Bone marrow aspirate smear:
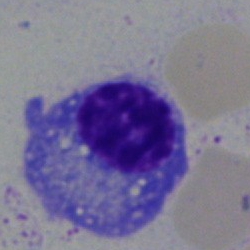 Showing a plasma cell.